Bone marrow smear; May-Grünwald-Giemsa/Pappenheim stain.
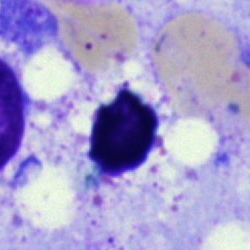 Q: What is shown here?
A: This is an artifact.